Image size 250×250; bone marrow aspirate smear: 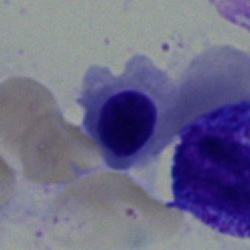Nucleated red blood cell.